Bone marrow aspirate smear · MGG-stained.
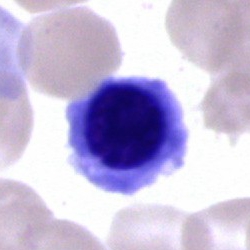 Morphological class: nucleated red cell.